Bone marrow smear; 40× objective, oil immersion; 250×250:
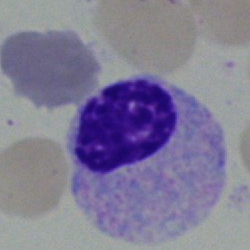
Showing a myelocyte.